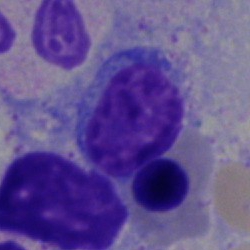

Morphological class = lymphocyte.